Bone marrow aspirate smear — 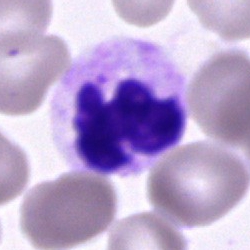
Q: What is the morphological classification of this cell?
A: A polymorphonuclear neutrophil.